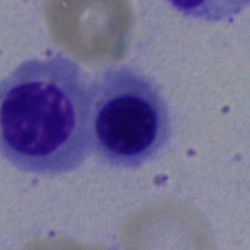 Cell type: nucleated red blood cell.